Bone marrow aspirate smear — 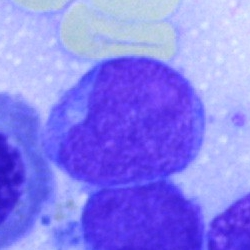 The cell is blast cell.